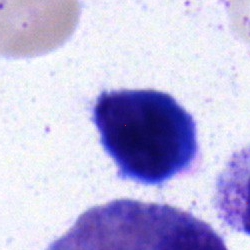
Morphology consistent with a lymphocyte.